250 by 250 pixels. Field centered on one cell. Bone marrow smear — 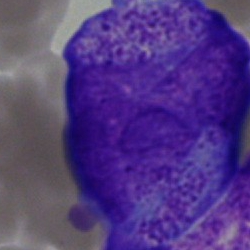
Specimen: bone marrow aspirate smear.
Classification: blast.